250 by 250 pixels; bone marrow smear: 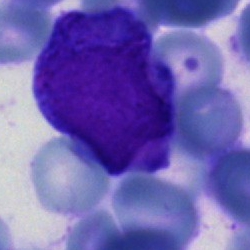
The cell shown is a blast.